40× oil immersion; bone marrow aspirate smear.
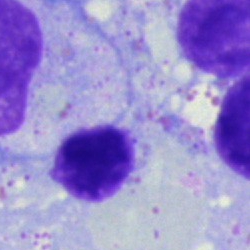 Q: What is shown here?
A: Artifact.